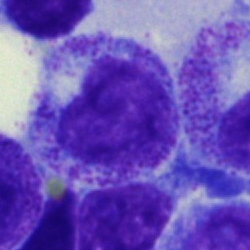Single-cell crop from a bone marrow smear: promyelocyte.